Bone marrow aspirate smear; MGG-stained.
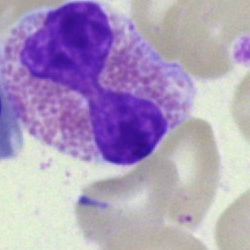
Q: What cell is this?
A: Eosinophil.